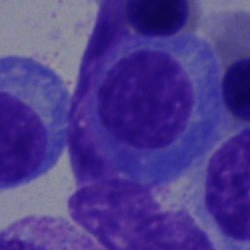

The classification is plasmacyte.